Bone marrow smear.
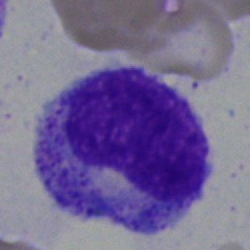Morphology — metamyelocyte.